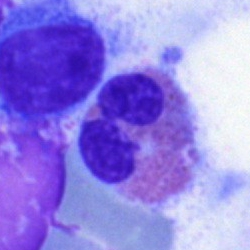
Cell type = eosinophil.